Pappenheim-stained; bone marrow smear:
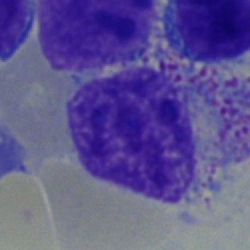

Showing a myelocyte.